Bone marrow smear · MGG-stained:
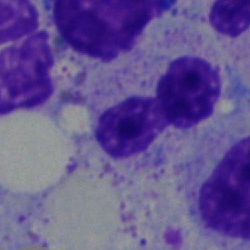
Q: Which cell type is shown here?
A: Band neutrophil.